Brightfield, 40× oil-immersion objective. Bone marrow aspirate smear
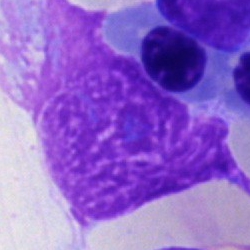

Impression — artefact.